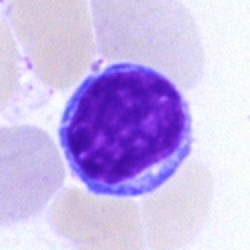
{"cell_type": "lymphocyte"}